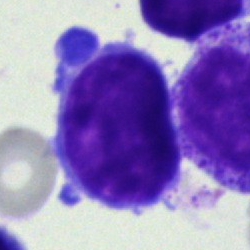

A lymphocyte on a bone marrow smear.